Romanowsky stain. Peripheral blood smear. Single-cell crop.
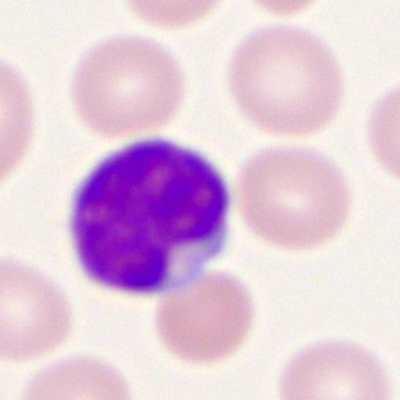Cell at the center identified as a lymphocyte.